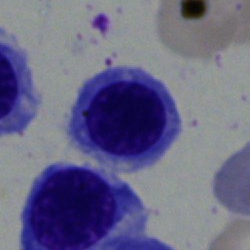Specimen: bone marrow aspirate smear.
Cell type: normoblast.
Lineage: erythroid.